Bone marrow smear — 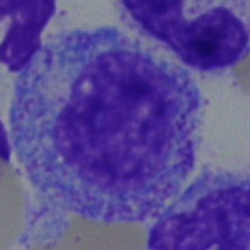
Morphology → myelocyte.